Bone marrow aspirate smear.
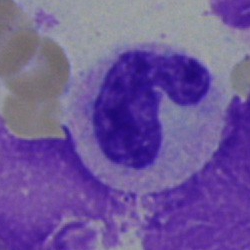
Impression → band-form neutrophil.